Bone marrow smear
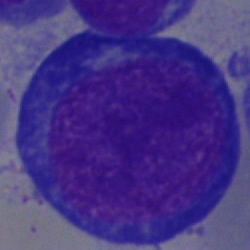Specimen: bone marrow smear.
Cell: proerythroblast.